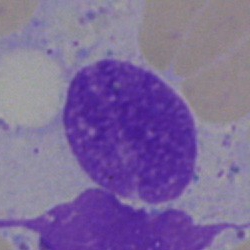

This is an artifact.